May-Grünwald-Giemsa/Pappenheim stain · bone marrow smear.
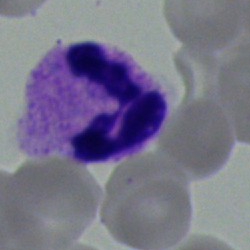Cell type — segmented neutrophil.